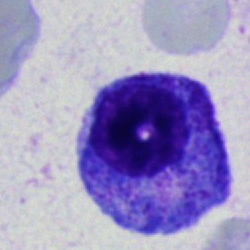 This is a promyelocyte.